CellaVision DM96. 360×363. Peripheral blood film.
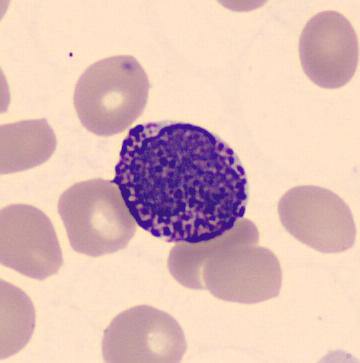

Cell at the center identified as a basophilic granulocyte.